May-Grünwald-Giemsa stain. Image size 250×250. Bone marrow aspirate smear.
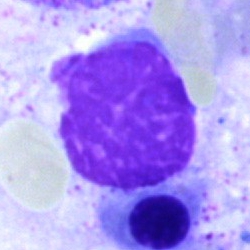{"cell_type": "artefact"}